Bone marrow smear.
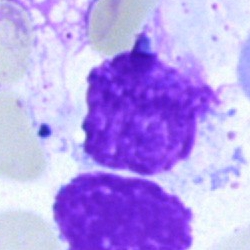{"cell_type": "artifact"}